Bone marrow aspirate smear.
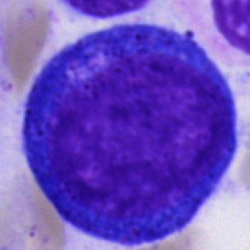Proerythroblast.